Bone marrow smear.
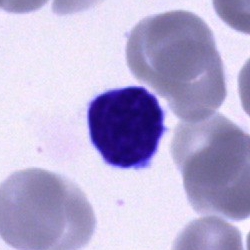

Q: Which cell type is shown here?
A: A lymphocyte.